Peripheral blood film. Romanowsky-stained. Cell of interest centered in the field:
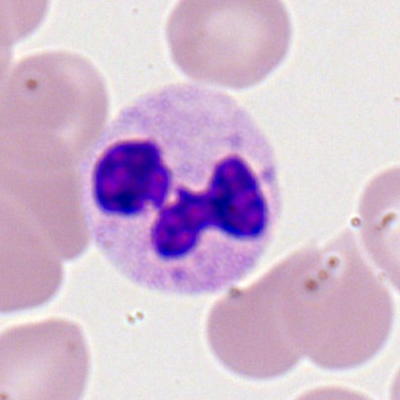
Impression → segmented neutrophil.